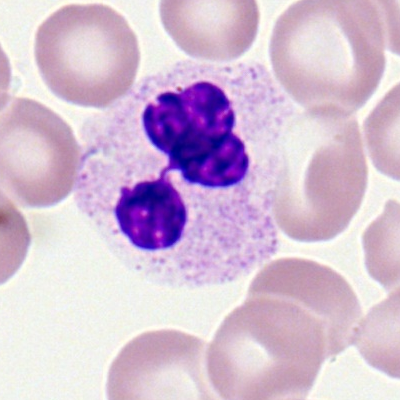The morphological class is polymorphonuclear neutrophil.